Bone marrow smear.
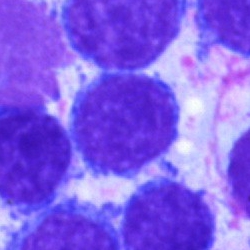 Q: What is the morphological classification of this cell?
A: Lymphocyte.